Peripheral blood film · 100× objective, oil immersion — 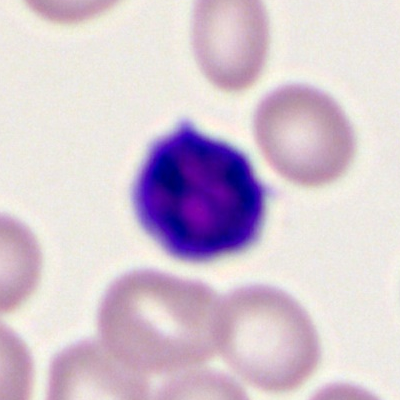 Specimen: peripheral blood smear.
Morphological class: lymphocyte.
Lineage: lymphoid.